MGG-stained · bone marrow smear.
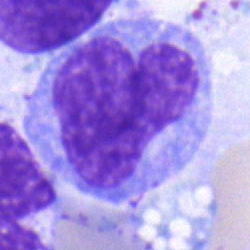Specimen: bone marrow smear.
Cell: monocyte.